Peripheral blood smear
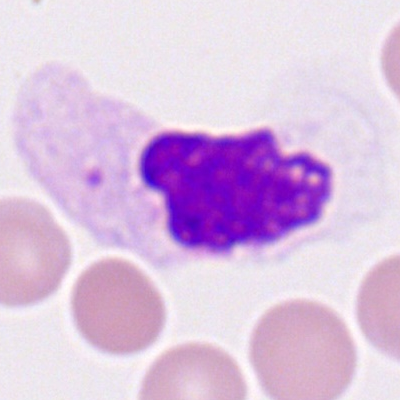A polymorphonuclear neutrophil.